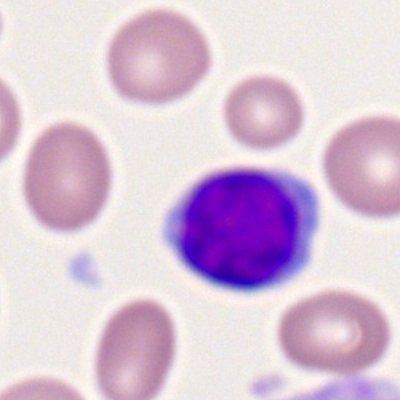The cell shown is a lymphocyte.